Bone marrow smear
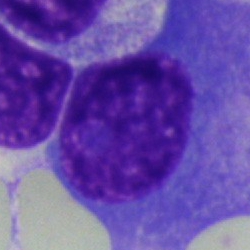 Specimen: bone marrow aspirate smear.
Cell: plasmacyte.
Lineage: lymphoid.